Peripheral blood smear
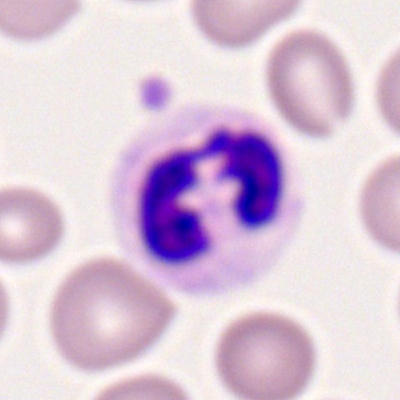
Specimen: peripheral blood film.
Classification: neutrophil (segmented).